Bone marrow smear; 250×250
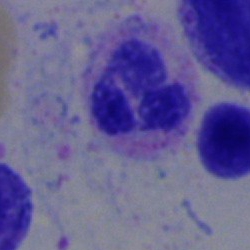

Cell at the center identified as a polymorphonuclear neutrophil.